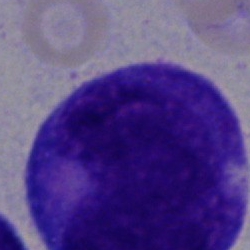
Specimen: bone marrow aspirate smear.
Cell: blast.